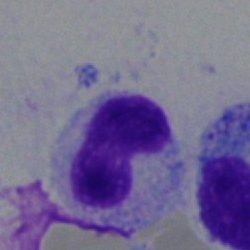 This is a band neutrophil.